Image size 250×250 · bone marrow smear
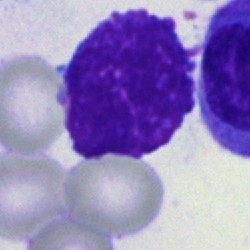

Q: What is shown here?
A: Artifact.